Bone marrow smear:
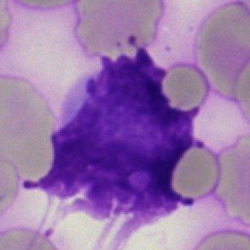

Cell: artifact.